May-Grünwald-Giemsa stain. Bone marrow smear
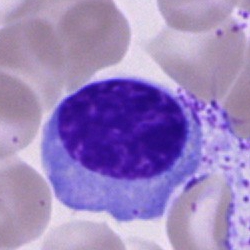

A plasmacyte.